Peripheral blood smear; Romanowsky stain: 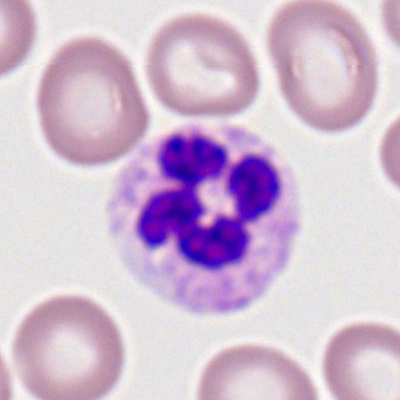{"cell_type": "neutrophil (segmented)"}